Bone marrow aspirate smear. 40× oil immersion:
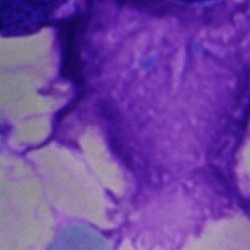
Cell type = artifact.